Cropped around one cell · bone marrow aspirate smear · 40× objective, oil immersion.
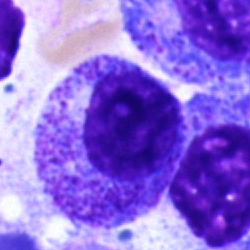{"cell_type": "promyelocyte", "lineage": "myeloid"}